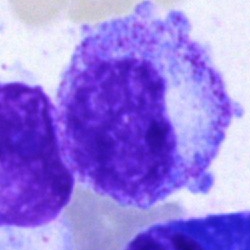This is a myelocyte.